MGG-stained; bone marrow aspirate smear: 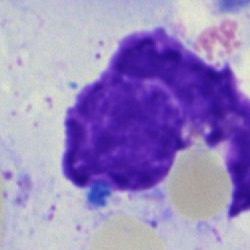Artifact.